Bone marrow smear — 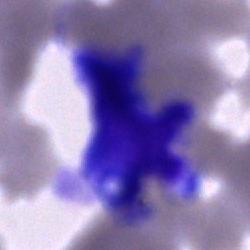This is a blast.